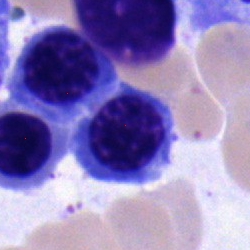
The cell shown is an erythroblast.